Bone marrow aspirate smear: 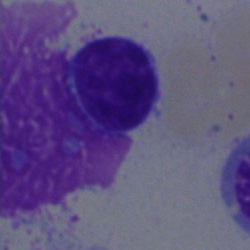Morphological class = lymphocyte.